Bone marrow smear: 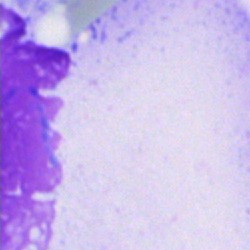Showing an artefact.